Brightfield microscopy, 40× oil immersion. Bone marrow aspirate smear.
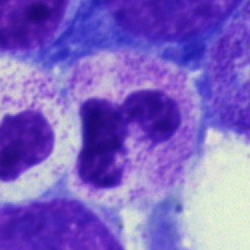

This is a segmented neutrophil.